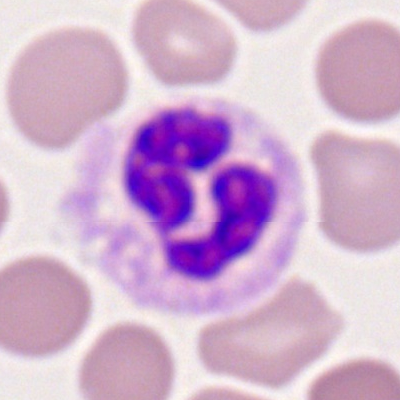
Showing a polymorphonuclear neutrophil.